Brightfield microscopy, 40× oil immersion · bone marrow aspirate smear · May-Grünwald-Giemsa stain: 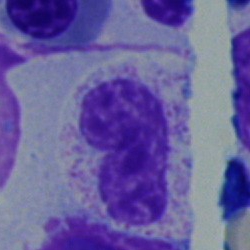
Classification = band-form neutrophil.